Bone marrow aspirate smear
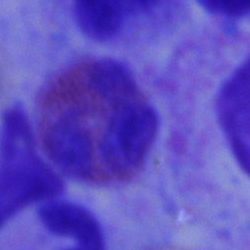
Specimen: bone marrow smear.
Morphological class: eosinophil.